Brightfield microscopy, 40× oil immersion; cell of interest centered in the field; bone marrow smear
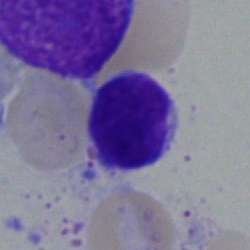 The cell shown is a lymphocyte.